Bone marrow aspirate smear — 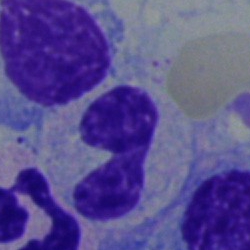The cell is band neutrophil.